Bone marrow aspirate smear. May-Grünwald-Giemsa/Pappenheim stain: 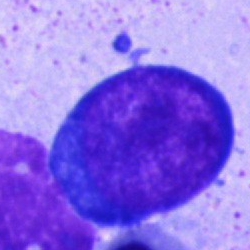 Cell type — proerythroblast.